Bone marrow aspirate smear:
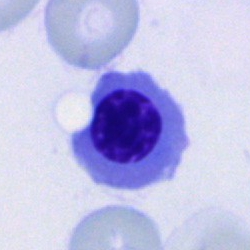 A normoblast.